MGG-stained. 250×250. Bone marrow smear: 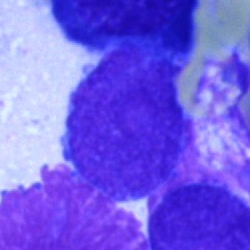 This is a blast cell.